Romanowsky stain; peripheral blood film: 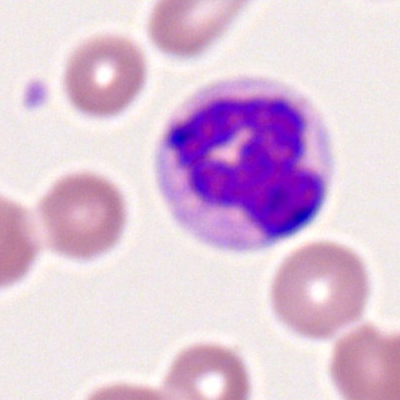Morphology consistent with a polymorphonuclear neutrophil.